100× objective, oil immersion · Romanowsky-type stain · peripheral blood smear:
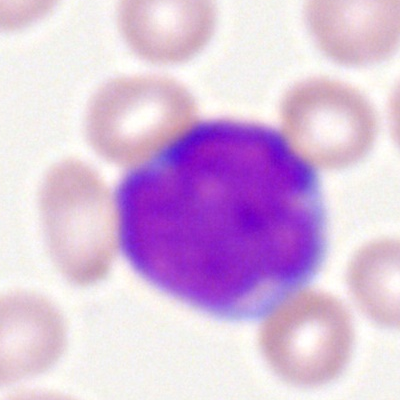The cell shown is a myeloblast.